Peripheral blood smear — 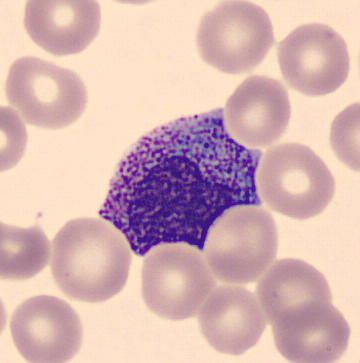 Identified as a metamyelocyte.